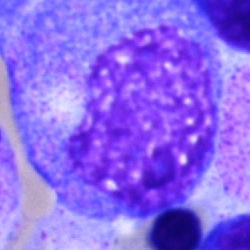

The morphological class is progranulocyte.